Bone marrow smear.
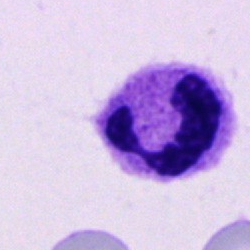

Morphology consistent with an other cell type.